May-Grünwald-Giemsa stain; field centered on one cell; bone marrow smear — 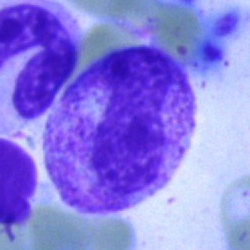 The cell type is stab cell.